Bone marrow smear.
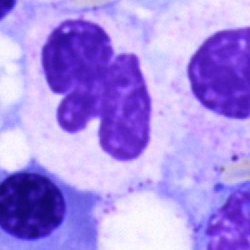
Specimen: bone marrow smear.
Cell: segmented neutrophil.
Lineage: myeloid.